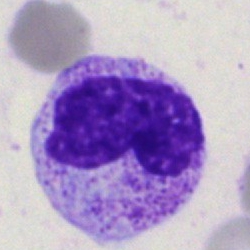 Morphology consistent with a stab cell.